Bone marrow aspirate smear. 40× objective, oil immersion
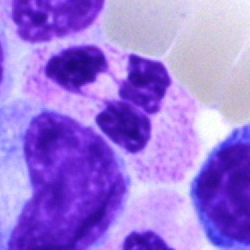
Morphology → neutrophil (segmented).